250×250; bone marrow aspirate smear
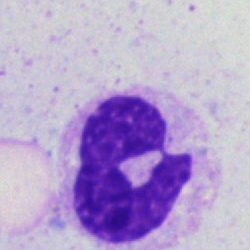
A polymorphonuclear neutrophil.